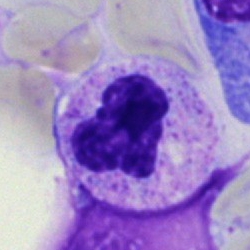Q: What is shown here?
A: It is a neutrophil (segmented).